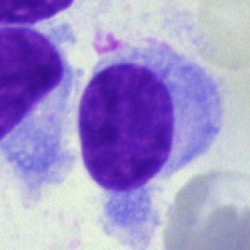Bone marrow aspirate smear, cell at the center — hairy cell.